Bone marrow aspirate smear:
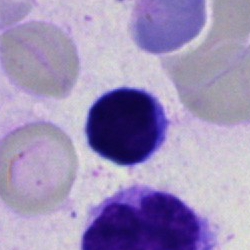Cell type = lymphocyte.